40× oil immersion. Bone marrow smear: 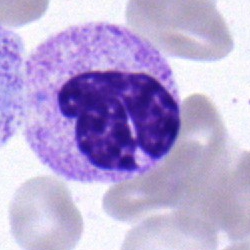

The cell is band-form neutrophil.